Bone marrow smear; field centered on one cell; 40× oil immersion:
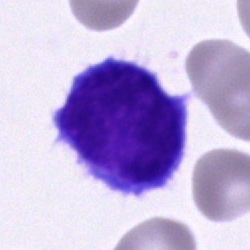Morphological class: lymphocyte.